Bone marrow aspirate smear
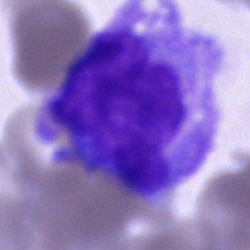
{"cell_type": "monocyte", "lineage": "myeloid"}